Bone marrow smear:
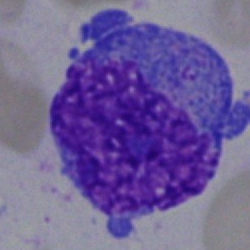
Morphology consistent with a progranulocyte.